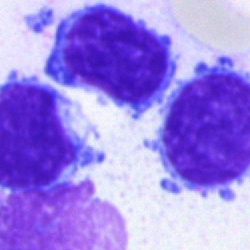 Impression → lymphocyte.